Bone marrow smear.
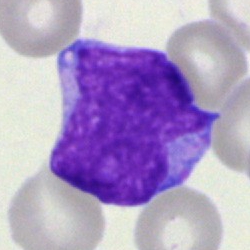 Blast.